Bone marrow smear. 250×250 px. Pappenheim-stained
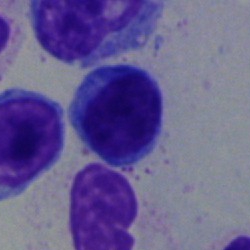
Specimen: bone marrow smear.
Classification: lymphocyte.
Lineage: lymphoid.